Image size 250×250 · bone marrow aspirate smear · brightfield microscopy, 40× oil immersion — 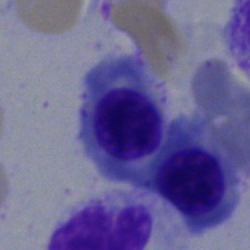

Q: What is shown here?
A: A nucleated red cell.